Bone marrow aspirate smear.
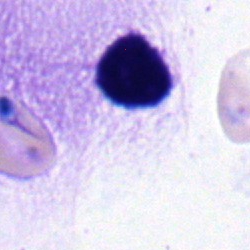 A lymphocyte.